Bone marrow aspirate smear:
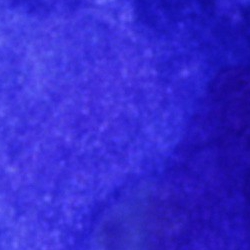 {"cell_type": "artefact"}